Bone marrow aspirate smear · cell of interest centered in the field · MGG-stained: 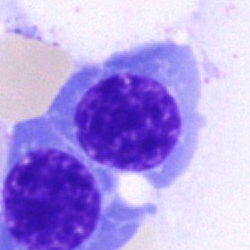

{"cell_type": "normoblast"}